Bone marrow aspirate smear; brightfield microscopy, 40× oil immersion — 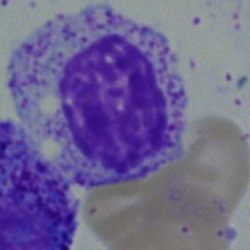

The morphological class is myelocyte.